Bone marrow aspirate smear
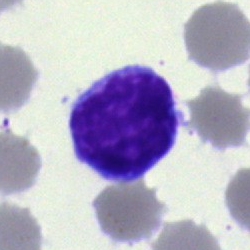The classification is lymphocyte.